250×250; bone marrow smear; cropped around one cell — 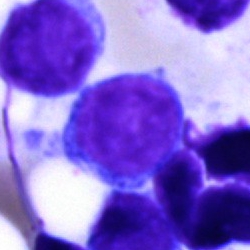 Specimen: bone marrow aspirate smear.
Classification: lymphocyte.
Lineage: lymphoid.